Bone marrow smear: 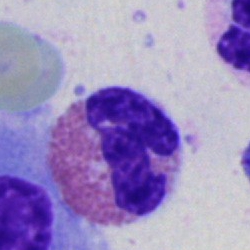

Cell: eosinophilic granulocyte.